Bone marrow smear; cropped around one cell.
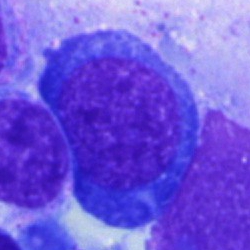
Classification: blast cell.